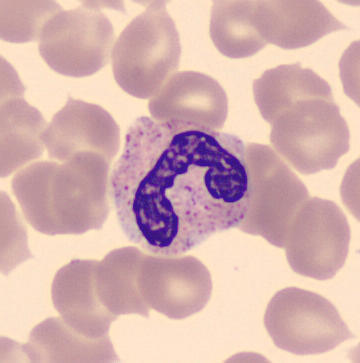Peripheral blood film, cell at the center — neutrophil (segmented).